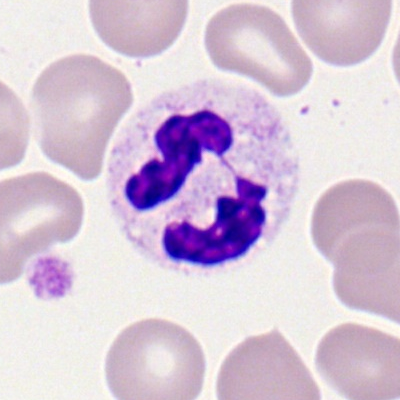

Peripheral blood smear showing a polymorphonuclear neutrophil.